Bone marrow aspirate smear.
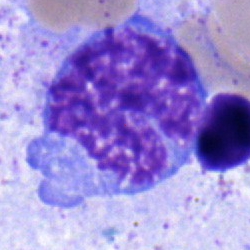
The cell shown is a monocyte.